Cell of interest centered in the field; bone marrow smear — 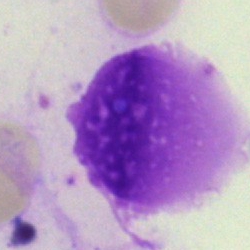
Classification: artefact.